Bone marrow smear
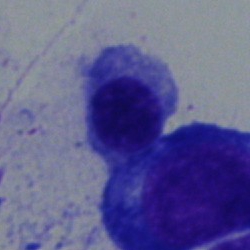
Cell type = nucleated red blood cell.